250×250; bone marrow smear:
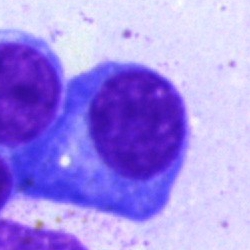 Morphology consistent with a plasmacyte.